Bone marrow aspirate smear; brightfield, 40× oil-immersion objective; cell of interest centered in the field.
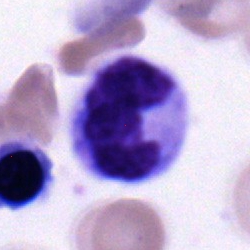

Neutrophil (band).